Bone marrow aspirate smear
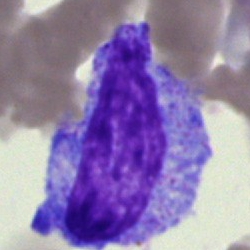

This is a promyelocyte.